360 by 363 pixels; peripheral blood film
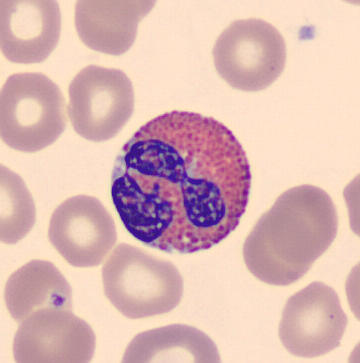{"cell_type": "eosinophilic granulocyte", "lineage": "myeloid"}